Bone marrow smear: 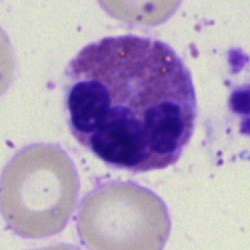The cell shown is an eosinophilic granulocyte.